Bone marrow smear. 250×250.
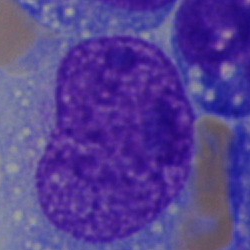The cell shown is a blast.